Bone marrow aspirate smear: 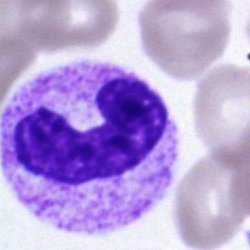
This is a band-form neutrophil.